Bone marrow aspirate smear
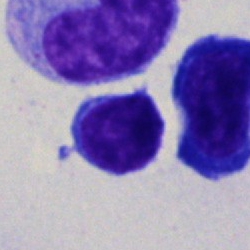Cell at the center identified as a lymphocyte.